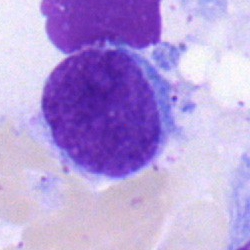
A lymphocyte.